Bone marrow smear: 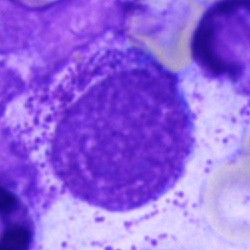 Q: What is shown here?
A: An artifact.